Bone marrow aspirate smear. Brightfield, 40× oil-immersion objective — 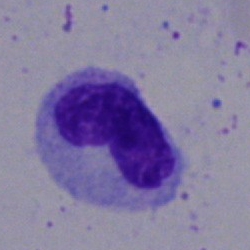Morphology consistent with a stab cell.